Bone marrow aspirate smear — 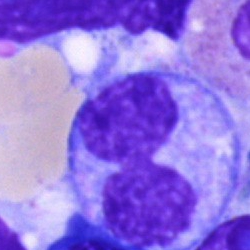Showing a monocyte.